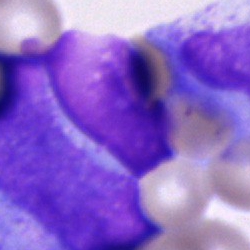 Single-cell crop from a bone marrow smear: unidentifiable cell.